40× objective, oil immersion; bone marrow aspirate smear:
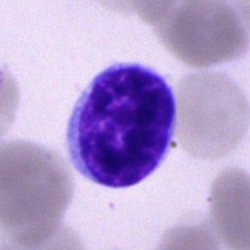Classification: lymphocyte.